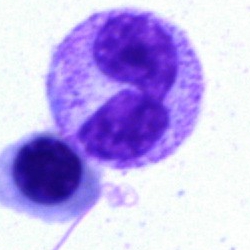 Q: What type of cell is this?
A: It is a neutrophil (segmented).